Bone marrow smear — 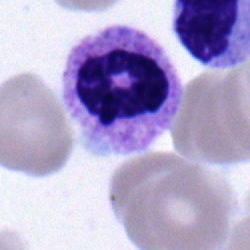
Cell type — segmented neutrophil.